Bone marrow smear · brightfield microscopy, 40× oil immersion · cell of interest centered in the field
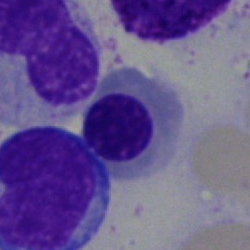
Morphology consistent with a nucleated red cell.